40× oil immersion · bone marrow smear
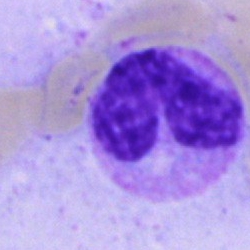Specimen: bone marrow smear.
Cell: stab cell.
Lineage: myeloid.